MGG-stained. Bone marrow aspirate smear:
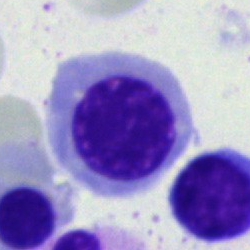 Classification — nucleated red cell.